Bone marrow aspirate smear; 250×250 px; cropped around one cell — 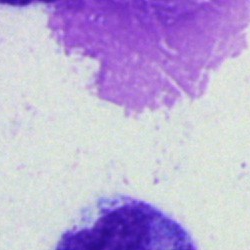 Q: What is shown here?
A: Artifact.